Bone marrow smear: 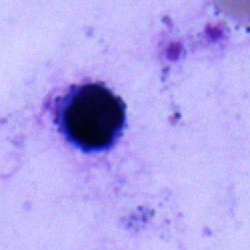Q: Which cell type is shown here?
A: Lymphocyte.